Bone marrow smear; 250 by 250 pixels
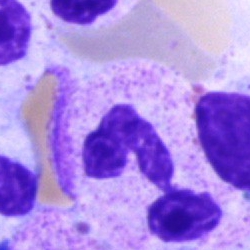 Specimen: bone marrow aspirate smear.
Cell: segmented neutrophil.